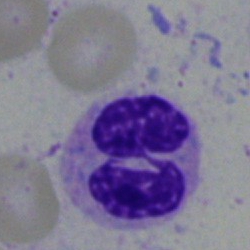
Morphology → polymorphonuclear neutrophil.